Bone marrow aspirate smear. May-Grünwald-Giemsa/Pappenheim stain. Single-cell crop:
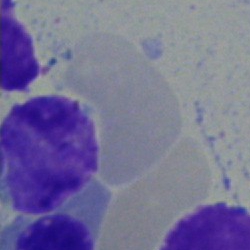

Q: Identify the cell.
A: Lymphocyte.